250×250. Bone marrow aspirate smear — 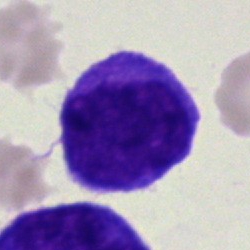

Blast.